Bone marrow aspirate smear
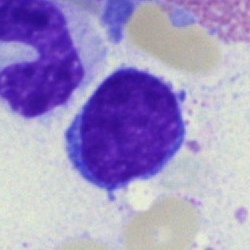Q: Which cell type is shown here?
A: This is a lymphocyte.